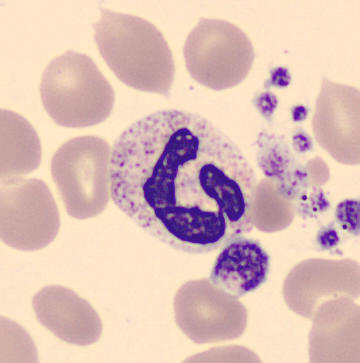360×363; peripheral blood smear.
Q: What cell is this?
A: It is a segmented neutrophil.